Bone marrow aspirate smear — 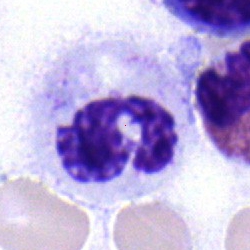
Neutrophil (segmented).